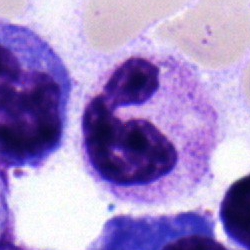 Specimen: bone marrow aspirate smear.
Cell type: neutrophil (segmented).